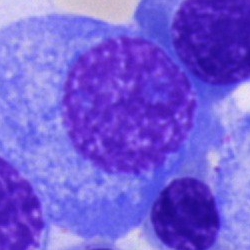

Classification: plasmacyte.